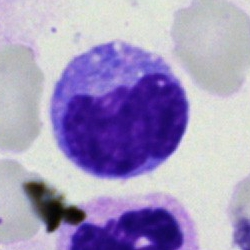 Cell at the center identified as a monocyte.